Bone marrow aspirate smear · cropped around one cell.
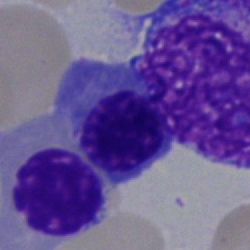
Morphology consistent with an erythroblast.